Bone marrow smear: 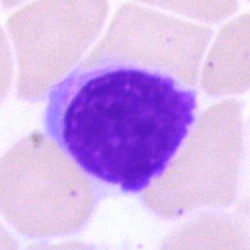Artifact.